Bone marrow smear; single-cell crop:
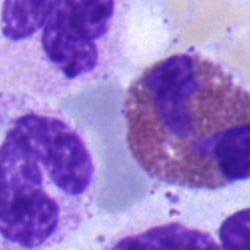An eosinophilic granulocyte.